Brightfield, 40× oil-immersion objective. Bone marrow smear:
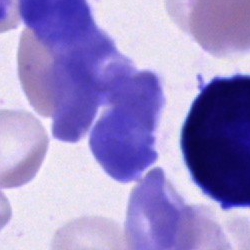 Cell type = unidentifiable cell.